Image size 250×250 · field centered on one cell · bone marrow smear
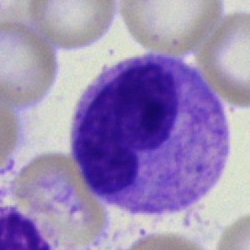 {"cell_type": "band neutrophil"}